Bone marrow aspirate smear — 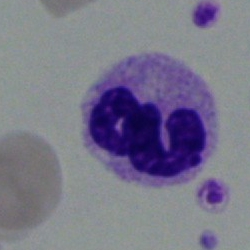

Cell type = polymorphonuclear neutrophil.